Bone marrow aspirate smear.
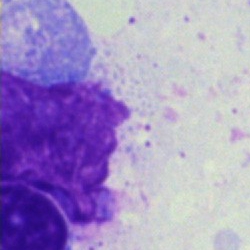

Artefact.